Image size 250×250. Bone marrow aspirate smear. Single-cell crop
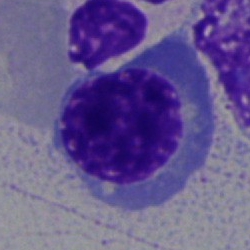

Morphology → erythroblast.